Bone marrow aspirate smear:
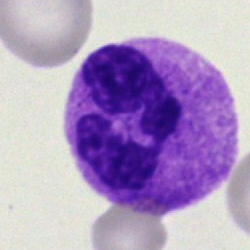
Polymorphonuclear neutrophil.